Bone marrow aspirate smear — 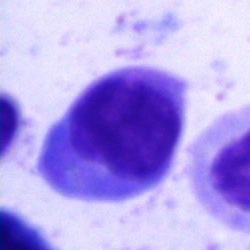 Impression → lymphocyte.